Bone marrow aspirate smear
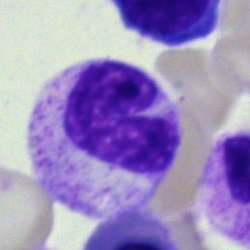
Classification — band-form neutrophil.